Bone marrow aspirate smear.
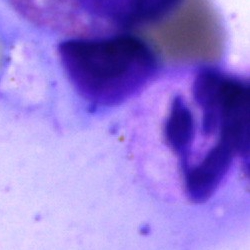

Specimen: bone marrow smear.
Cell: artifact.